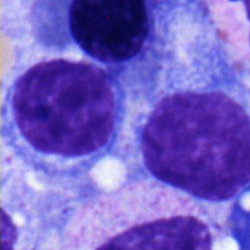Bone marrow aspirate smear, cell at the center — lymphocyte.